Image size 400×400. Peripheral blood smear. Cropped around one cell: 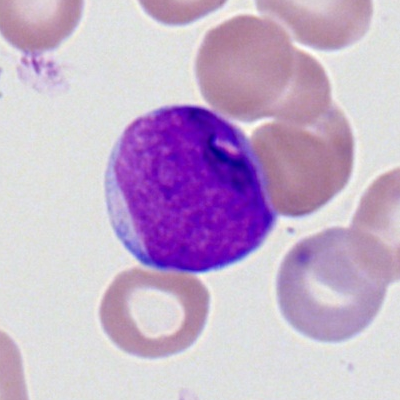The classification is myeloid blast.